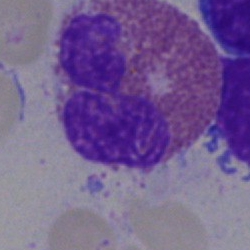 Specimen: bone marrow smear.
Cell: eosinophilic granulocyte.
Lineage: myeloid.